Bone marrow smear:
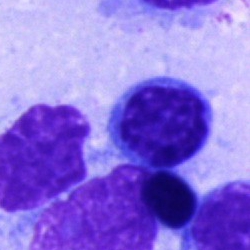
{"cell_type": "lymphocyte"}